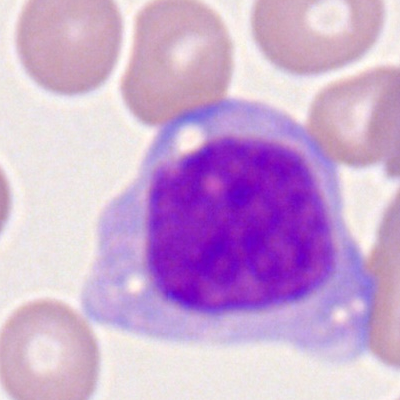
Classification = monocyte.